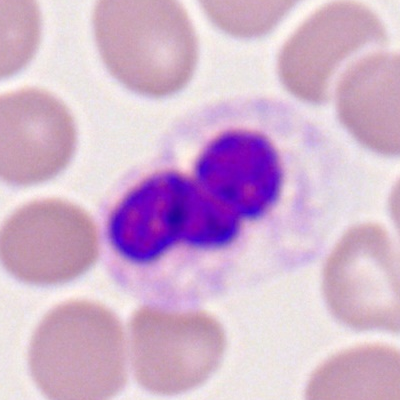A segmented neutrophil on a peripheral blood smear.